Cropped around one cell · bone marrow smear
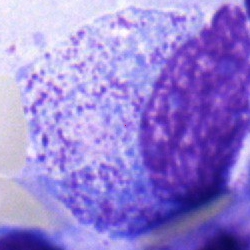 A promyelocyte.